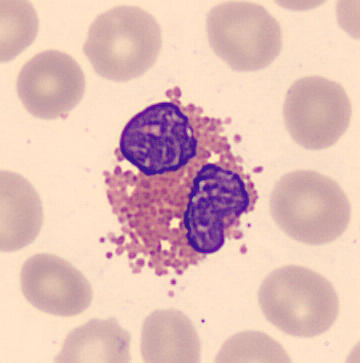 Classification = eosinophil.